May-Grünwald-Giemsa/Pappenheim stain; bone marrow aspirate smear: 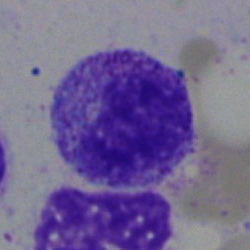

Q: What type of cell is this?
A: It is a metamyelocyte.